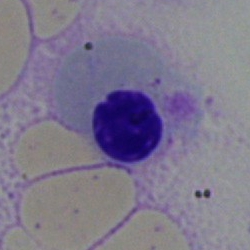Q: What is shown here?
A: Nucleated red cell.